Peripheral blood smear.
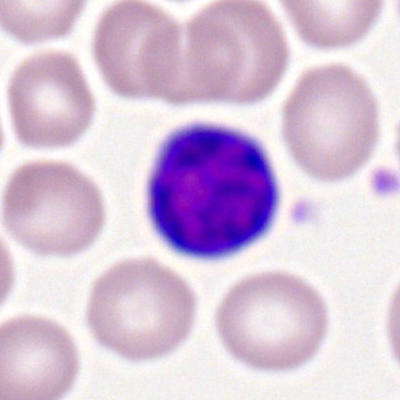

Morphological class = lymphocyte.